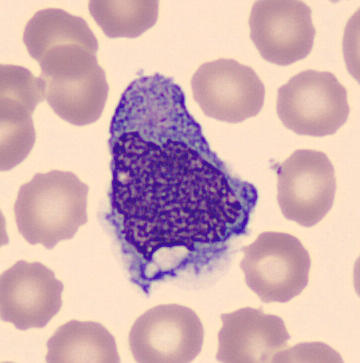Impression → monocyte. Image: May-Grünwald-Giemsa-stained. Field centered on one cell. Peripheral blood film.